MGG-stained; bone marrow aspirate smear; field centered on one cell.
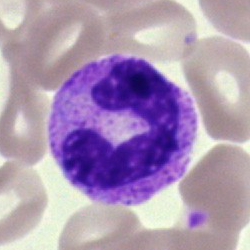 This is a polymorphonuclear neutrophil.